Bone marrow smear: 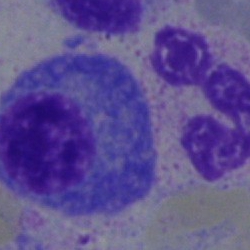 Cell type = plasmacyte.